40× oil immersion. Bone marrow smear. Pappenheim-stained:
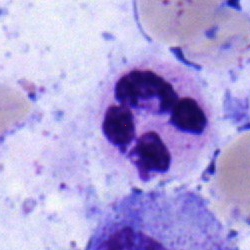
Morphology — polymorphonuclear neutrophil.